Bone marrow smear. Pappenheim-stained. 40× objective, oil immersion: 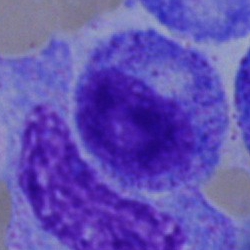Q: What cell is this?
A: A myelocyte.